Bone marrow smear: 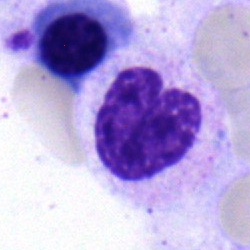

Showing a stab cell.